Image size 250×250. Bone marrow smear. MGG-stained: 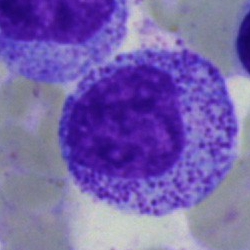
Cell: myelocyte.